Bone marrow aspirate smear: 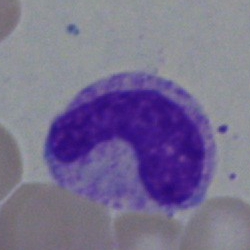 Morphology → stab cell.